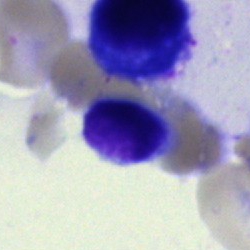Specimen: bone marrow smear.
Cell: lymphocyte.
Lineage: lymphoid.